Bone marrow smear — 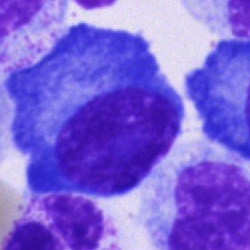Specimen: bone marrow aspirate smear.
Morphological class: plasmacyte.